Bone marrow aspirate smear:
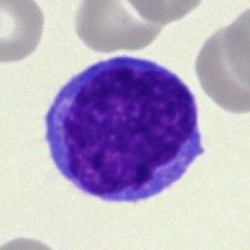 Morphology — blast.